Bone marrow smear. Pappenheim-stained.
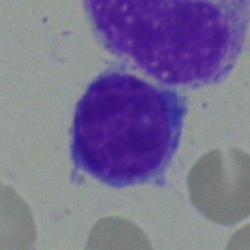

The morphological class is lymphocyte.